Bone marrow aspirate smear — 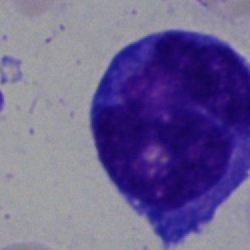 Morphological class: blast cell.